Brightfield, 100× oil-immersion objective; peripheral blood film: 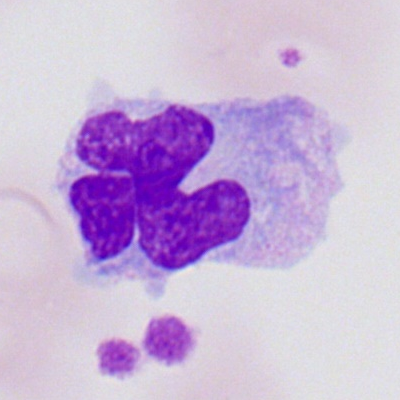The classification is monocyte.